Bone marrow smear.
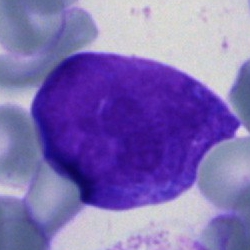 Q: What is the morphological classification of this cell?
A: A blast.